Bone marrow aspirate smear: 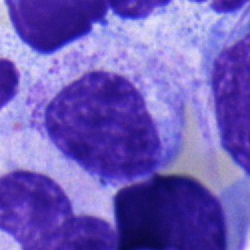
Impression → myelocyte.